Bone marrow aspirate smear.
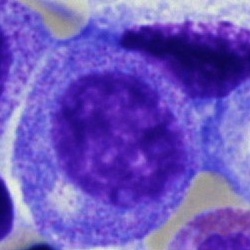
Specimen: bone marrow smear.
Cell: promyelocyte.
Lineage: myeloid.